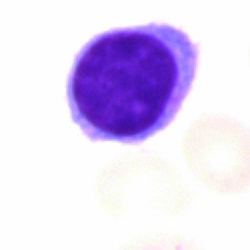

Bone marrow aspirate smear, cell at the center — lymphocyte.